Bone marrow aspirate smear.
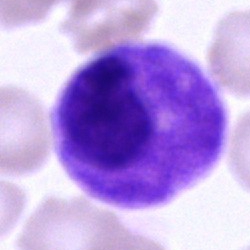

This is a promyelocyte.